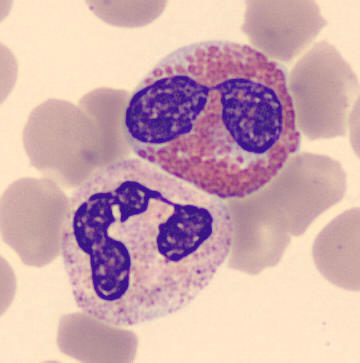
Q: Which cell type is shown here?
A: An eosinophilic granulocyte.